Pappenheim-stained. Bone marrow aspirate smear.
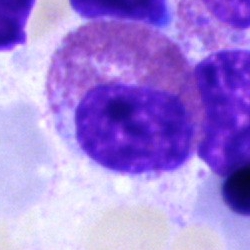

This is an eosinophil.